Bone marrow smear
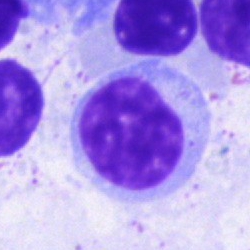
Cell = lymphocyte.